Cropped around one cell · bone marrow aspirate smear
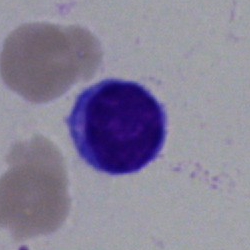Q: What is the morphological classification of this cell?
A: This is a lymphocyte.